250 by 250 pixels; bone marrow aspirate smear; May-Grünwald-Giemsa/Pappenheim stain:
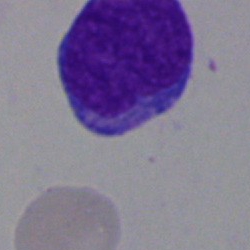 Blast.